Bone marrow smear — 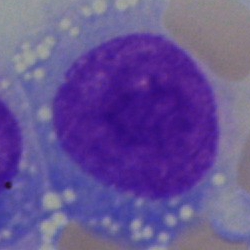Q: What is the morphological classification of this cell?
A: This is a blast cell.